May-Grünwald-Giemsa/Pappenheim stain; 250 by 250 pixels; bone marrow aspirate smear.
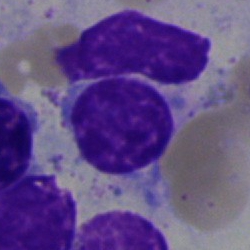Showing an artefact.